Bone marrow smear; 250 by 250 pixels:
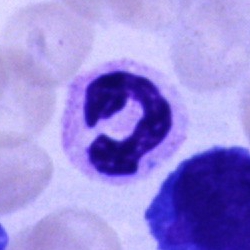{"cell_type": "polymorphonuclear neutrophil"}